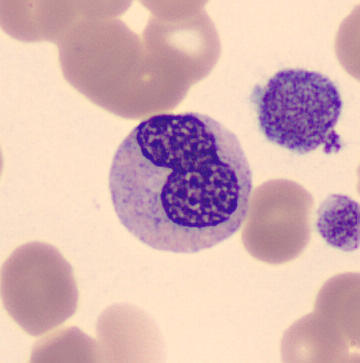

Classification — metamyelocyte. Preparation: Peripheral blood film · 360×363.